Peripheral blood smear — 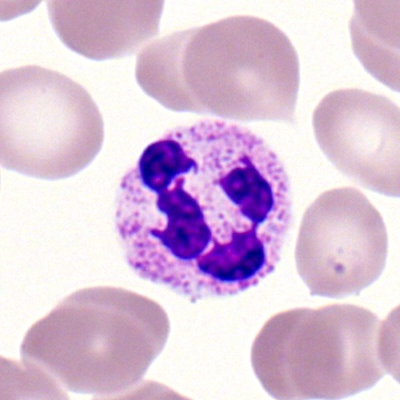 Morphological class = segmented neutrophil.